Peripheral blood smear — 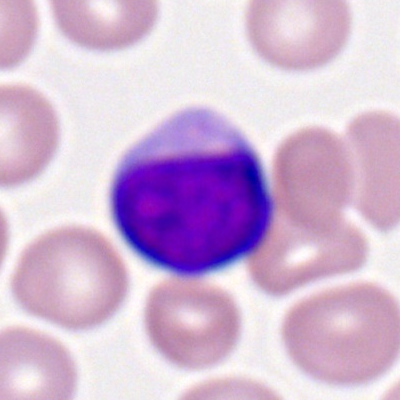 Q: What is the morphological classification of this cell?
A: Typical lymphocyte.